Brightfield, 40× oil-immersion objective; bone marrow aspirate smear
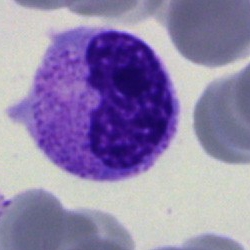
Cell type: band neutrophil.